Cropped around one cell. Bone marrow aspirate smear.
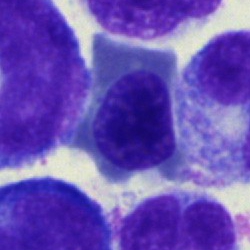 Specimen: bone marrow aspirate smear.
Morphological class: normoblast.
Lineage: erythroid.